250×250 · brightfield, 40× oil-immersion objective · bone marrow aspirate smear.
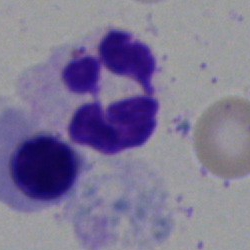 Cell type = polymorphonuclear neutrophil.